Bone marrow smear.
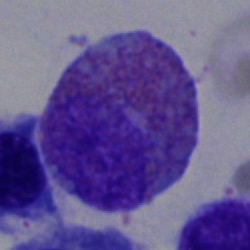
Q: Identify the cell.
A: This is an eosinophil.